250×250 px; bone marrow aspirate smear: 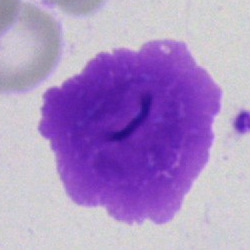The cell is artefact.